May-Grünwald-Giemsa/Pappenheim stain; bone marrow smear — 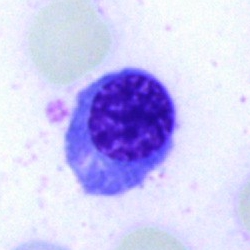The cell is nucleated red blood cell.